Peripheral blood film. 400×400
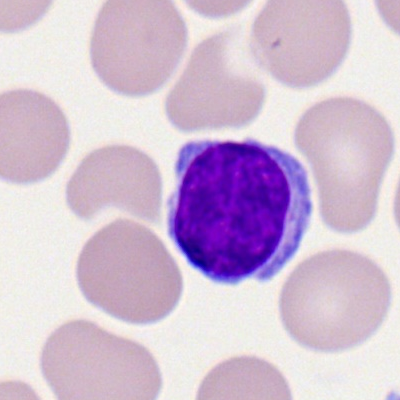
The classification is typical lymphocyte.